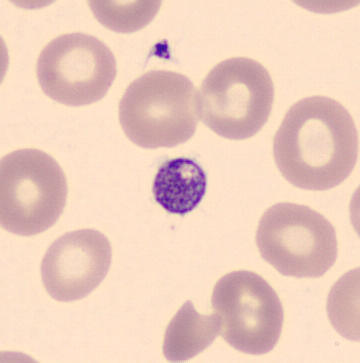

Identified as a platelet (thrombocyte).
Peripheral blood film.